Bone marrow aspirate smear. Image size 250×250 — 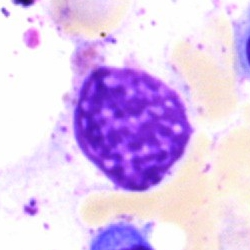This is an artifact.